Bone marrow smear.
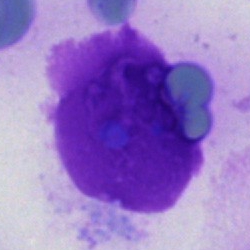 {"cell_type": "artifact"}